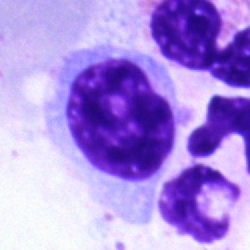The cell type is lymphocyte.